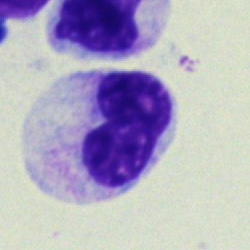Morphology consistent with a polymorphonuclear neutrophil.